Bone marrow aspirate smear:
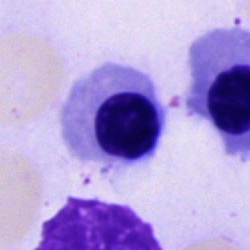 This is an erythroblast.